250×250; bone marrow aspirate smear
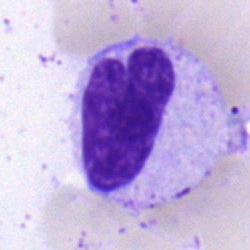
{"cell_type": "band neutrophil", "lineage": "myeloid"}